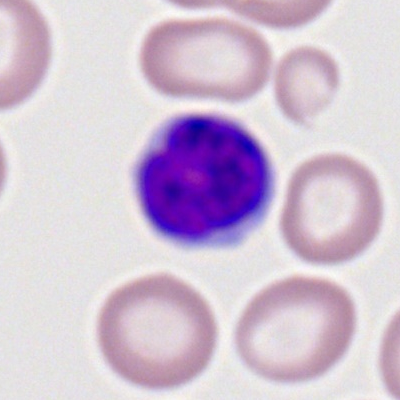
Cell type: lymphocyte.